Bone marrow aspirate smear — 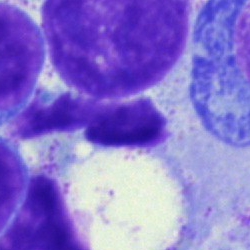 Morphology consistent with an artifact.